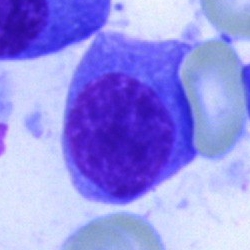 This is a plasmacyte.